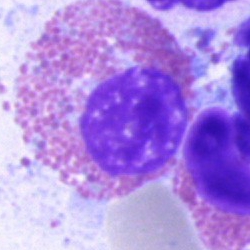

Impression — eosinophilic granulocyte.